Bone marrow aspirate smear: 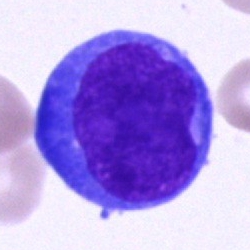

Impression — blast.